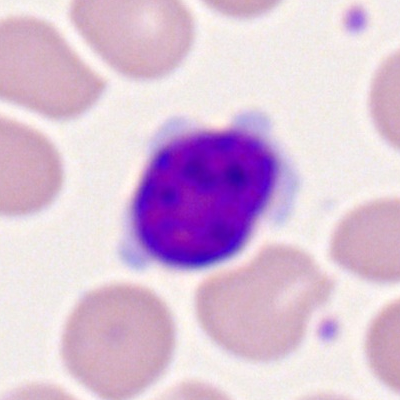
The cell is typical lymphocyte.